Cropped around one cell; peripheral blood smear.
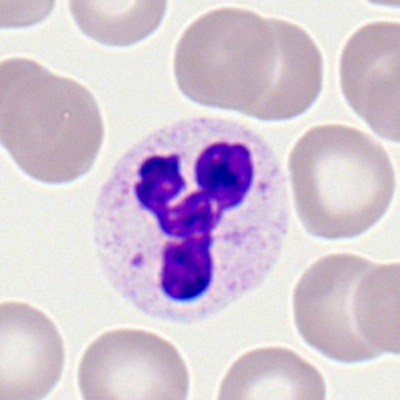 Cell — polymorphonuclear neutrophil.